Bone marrow smear:
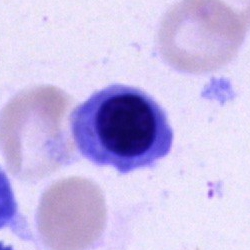
Q: What is the morphological classification of this cell?
A: A normoblast.